Pappenheim-stained. Bone marrow aspirate smear:
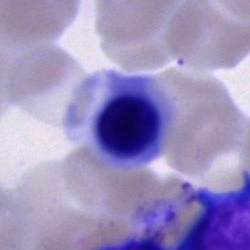

{"cell_type": "nucleated red blood cell", "lineage": "erythroid"}